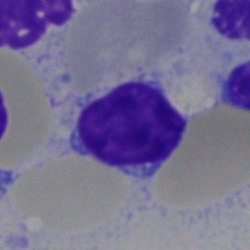
Cell type — lymphocyte.